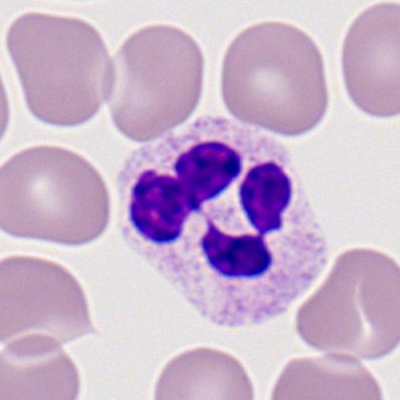

The cell shown is a polymorphonuclear neutrophil.